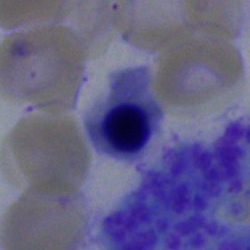 Q: What is the morphological classification of this cell?
A: It is a normoblast.